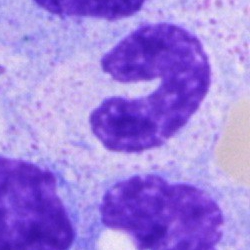Q: What is shown here?
A: Band-form neutrophil.